Bone marrow smear:
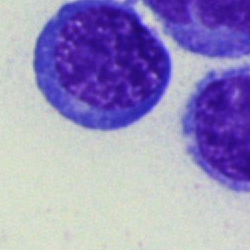This is a nucleated red blood cell.